Bone marrow aspirate smear: 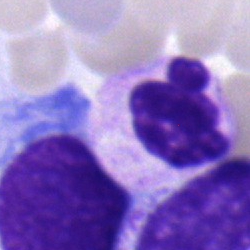 This is a segmented neutrophil.